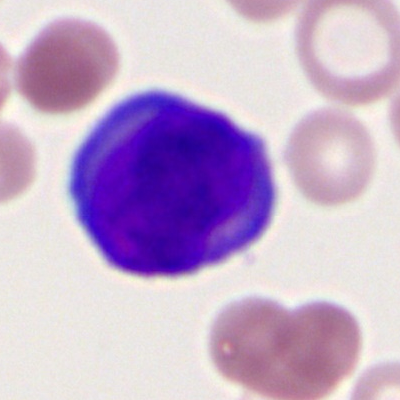

Showing a myeloid blast.